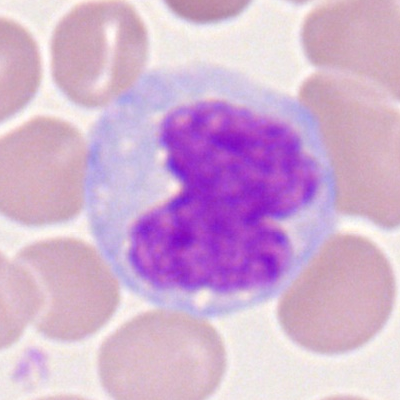

Cell = monocyte.